Image size 250×250 · bone marrow smear
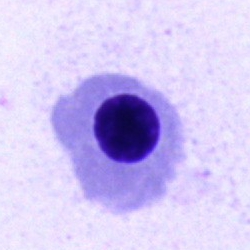

Morphological class: normoblast.